Bone marrow smear
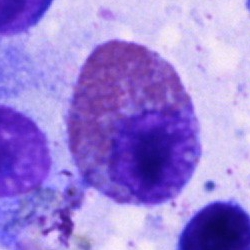Cell type — eosinophilic granulocyte.